Bone marrow smear
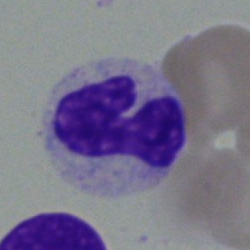 Morphological class: band neutrophil.